Cropped around one cell · bone marrow smear:
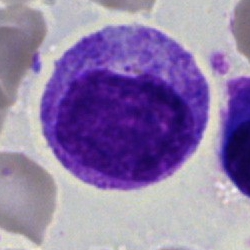Morphology — myelocyte.